Pappenheim-stained · 40× objective, oil immersion · bone marrow aspirate smear:
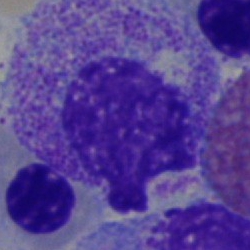

Cell type = myelocyte.